Single-cell crop. Peripheral blood smear: 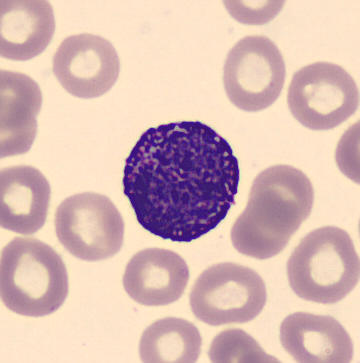
Classification — basophil.